Pappenheim-stained. Cell of interest centered in the field. Bone marrow aspirate smear:
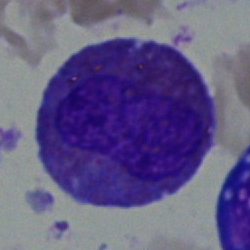The cell type is eosinophilic granulocyte.